250 by 250 pixels · bone marrow aspirate smear — 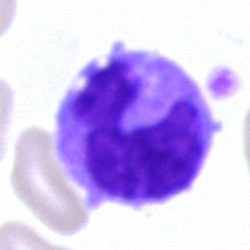

Q: Identify the cell.
A: This is a monocyte.